Bone marrow aspirate smear · image size 250×250
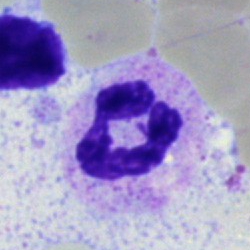 The cell shown is a neutrophil (segmented).